Bone marrow aspirate smear
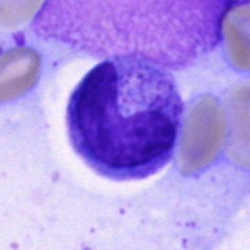 Q: What is the morphological classification of this cell?
A: A metamyelocyte.